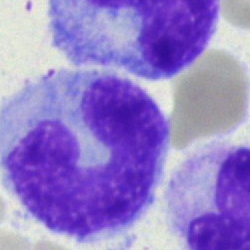
Monocyte.